40× objective, oil immersion; bone marrow aspirate smear; May-Grünwald-Giemsa stain:
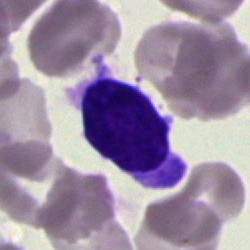
Impression — lymphocyte.